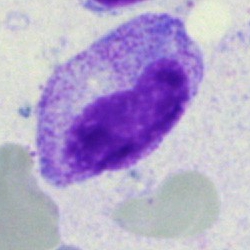
Specimen: bone marrow smear.
Cell: band neutrophil.
Lineage: myeloid.